Brightfield, 40× oil-immersion objective. Bone marrow smear:
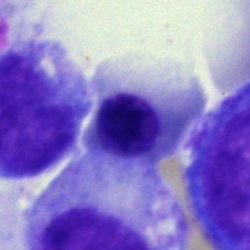Cell type: nucleated red cell.